Bone marrow aspirate smear · brightfield, 40× oil-immersion objective · MGG-stained:
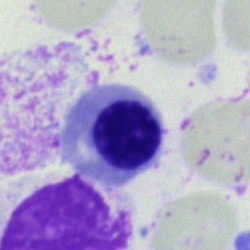 Specimen: bone marrow smear.
Morphological class: normoblast.
Lineage: erythroid.